Bone marrow smear · MGG-stained
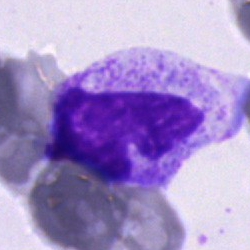

Metamyelocyte.